Single-cell crop; 250×250 px; bone marrow smear:
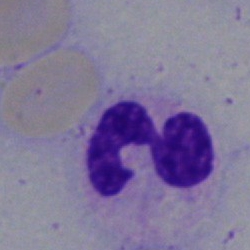 Showing a neutrophil (segmented).